Bone marrow aspirate smear; MGG-stained: 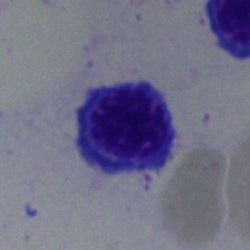
Impression → erythroblast.